Bone marrow aspirate smear.
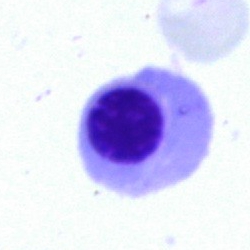
Nucleated red cell.